Field centered on one cell; bone marrow aspirate smear; brightfield, 40× oil-immersion objective
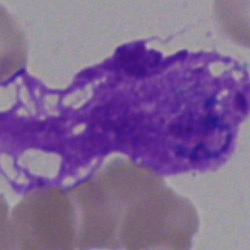

The cell type is artefact.